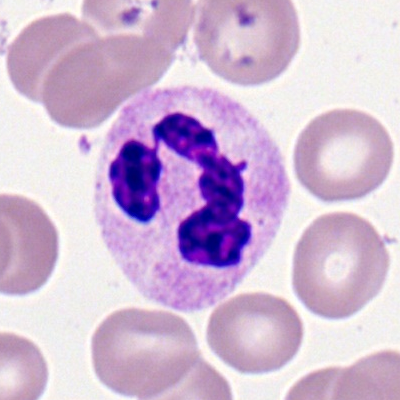

A segmented neutrophil.